Bone marrow smear.
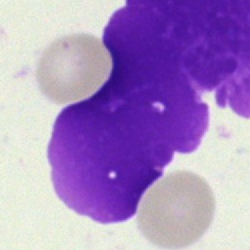

The cell shown is an artefact.